Bone marrow aspirate smear — 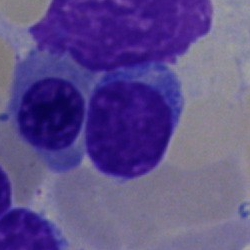
Specimen: bone marrow smear.
Morphological class: lymphocyte.